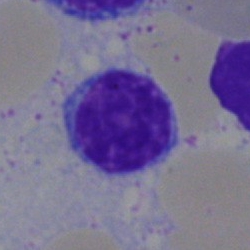

Bone marrow aspirate smear, cell at the center — lymphocyte.